Field centered on one cell · bone marrow smear:
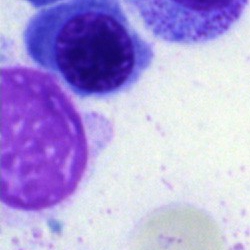 Specimen: bone marrow smear.
Classification: unidentifiable cell.